Bone marrow smear; 40× objective, oil immersion; Pappenheim-stained.
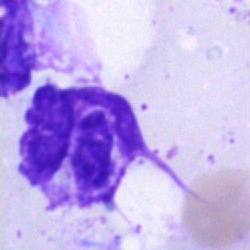
Morphology consistent with an artifact.